Bone marrow aspirate smear:
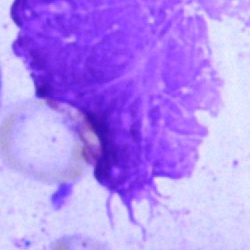 {"cell_type": "artifact"}